Bone marrow smear
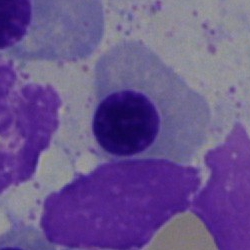 The classification is normoblast.